Bone marrow aspirate smear · 250×250 px · May-Grünwald-Giemsa/Pappenheim stain:
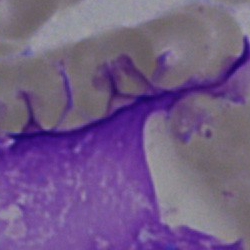 Classification = artefact.